Bone marrow aspirate smear:
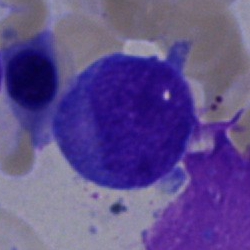 {"cell_type": "blast"}